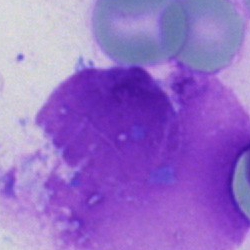{"cell_type": "artifact"}